Bone marrow aspirate smear: 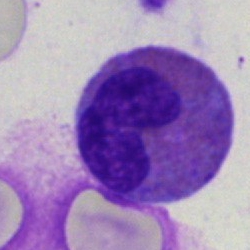

Specimen: bone marrow smear.
Morphological class: eosinophil.
Lineage: myeloid.